Peripheral blood film; Romanowsky stain; cropped around one cell: 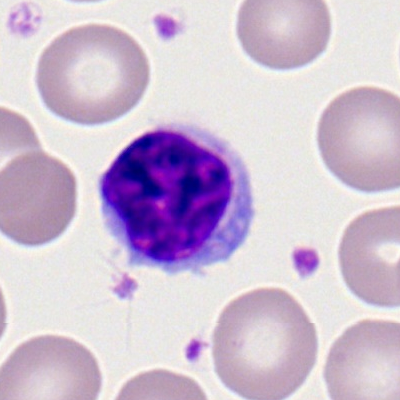

A lymphocyte.